May-Grünwald-Giemsa stain; 250×250 px; bone marrow smear: 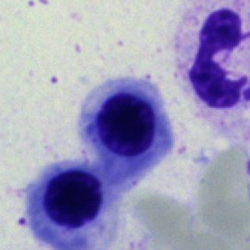Cell type = nucleated red blood cell.